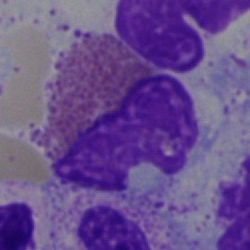Specimen: bone marrow smear.
Cell type: eosinophilic granulocyte.
Lineage: myeloid.